Bone marrow aspirate smear:
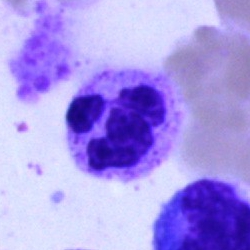

This is a segmented neutrophil.